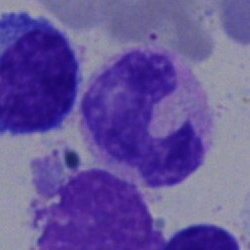
Single-cell crop from a bone marrow smear: band-form neutrophil.